Bone marrow aspirate smear; brightfield, 40× oil-immersion objective
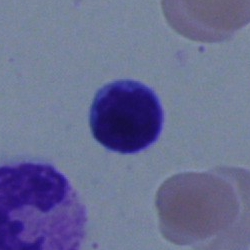 {"cell_type": "lymphocyte", "lineage": "lymphoid"}